May-Grünwald-Giemsa/Pappenheim stain · bone marrow smear:
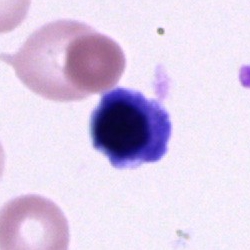
The cell is unidentifiable cell.